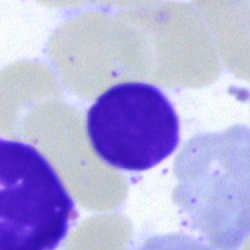{"cell_type": "lymphocyte"}